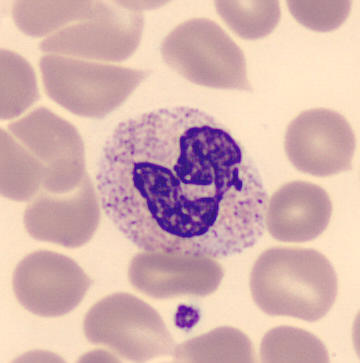Showing a segmented neutrophil.

Peripheral blood smear.